Peripheral blood film:
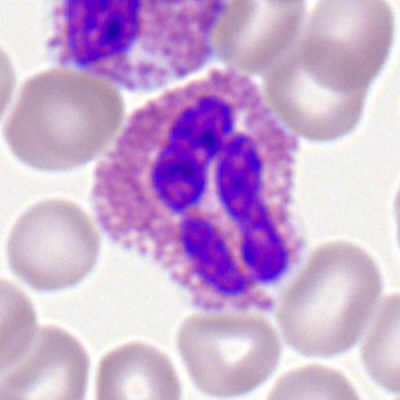 Eosinophil.